Bone marrow aspirate smear — 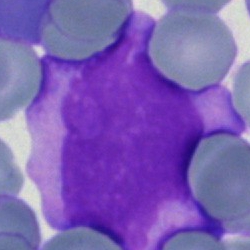

Morphology → blast.